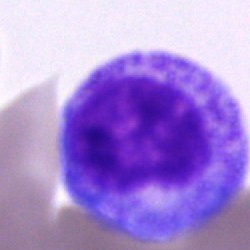 The cell type is promyelocyte.